Peripheral blood film — 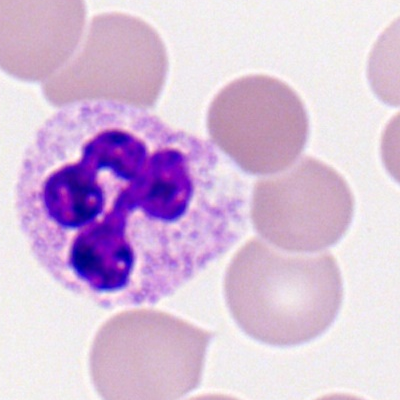
Cell type: polymorphonuclear neutrophil.